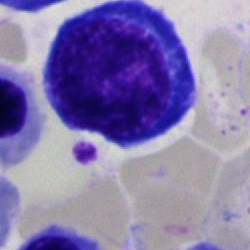 Bone marrow aspirate smear, cell at the center — normoblast.